Brightfield microscopy, 40× oil immersion; image size 250×250; bone marrow aspirate smear: 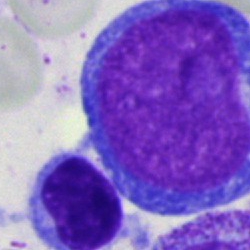

A pronormoblast.